Bone marrow smear; May-Grünwald-Giemsa/Pappenheim stain — 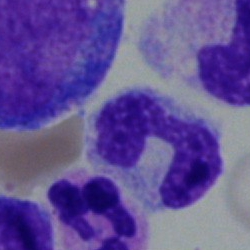
Cell — band neutrophil.